Bone marrow aspirate smear — 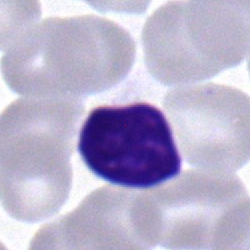A lymphocyte.